250×250 px. Bone marrow smear. Brightfield, 40× oil-immersion objective
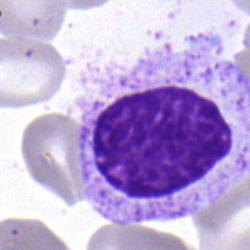

Morphology consistent with a myelocyte.